Bone marrow aspirate smear.
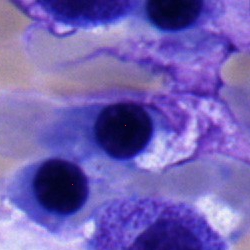{"cell_type": "nucleated red blood cell", "lineage": "erythroid"}